Peripheral blood smear. 360×363 px — 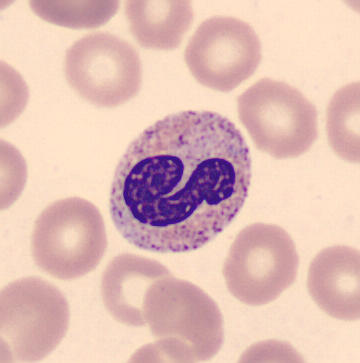

A band-form neutrophil.